Bone marrow aspirate smear: 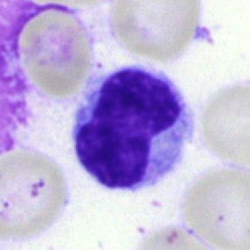 Morphology — monocyte.